Bone marrow smear. 250×250: 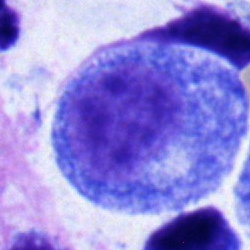

A promyelocyte.